250×250 px; bone marrow aspirate smear
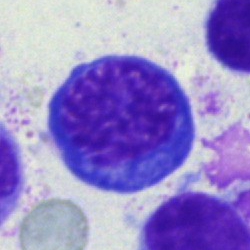Erythroblast.